Bone marrow aspirate smear
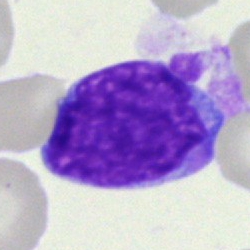{"cell_type": "blast"}